Bone marrow aspirate smear:
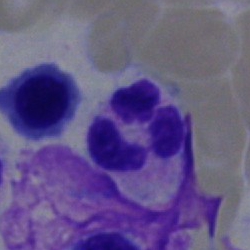 Specimen: bone marrow aspirate smear.
Cell type: segmented neutrophil.
Lineage: myeloid.